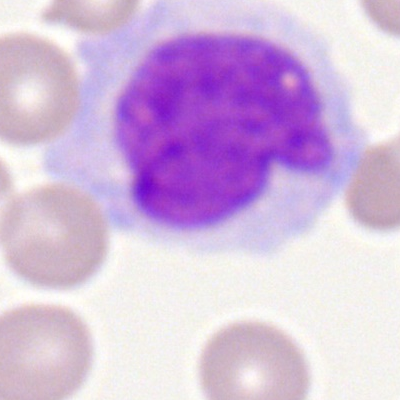
Cell at the center identified as a monocyte.